250×250. Bone marrow smear: 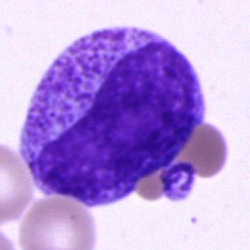

Morphology consistent with a progranulocyte.